Bone marrow smear · cell of interest centered in the field:
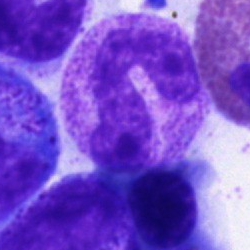
Classification: neutrophil (band).